MGG-stained; bone marrow smear — 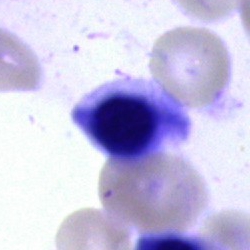
A normoblast.